Bone marrow aspirate smear · 40× objective, oil immersion · cropped around one cell — 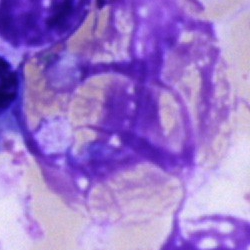
Morphological class = artefact.